Bone marrow smear; cropped around one cell; 250×250 — 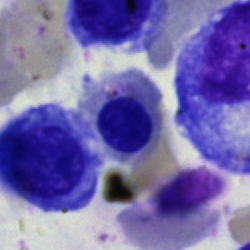A normoblast.